Bone marrow smear. Field centered on one cell: 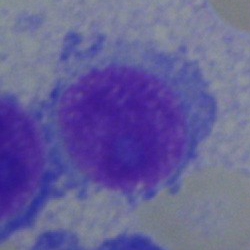Impression → plasmacyte.